Bone marrow aspirate smear; Pappenheim-stained; cell of interest centered in the field.
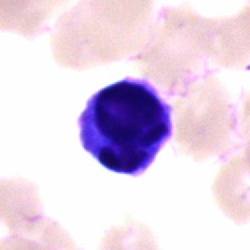 Morphology consistent with a lymphocyte.